Bone marrow aspirate smear. 250×250 px:
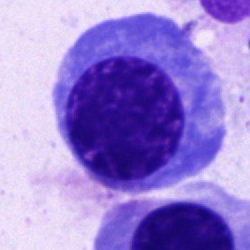 A normoblast.